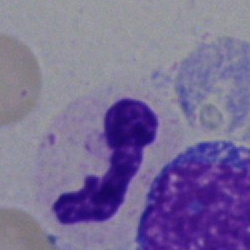 Cell: polymorphonuclear neutrophil.